Field centered on one cell; 360×363; peripheral blood film: 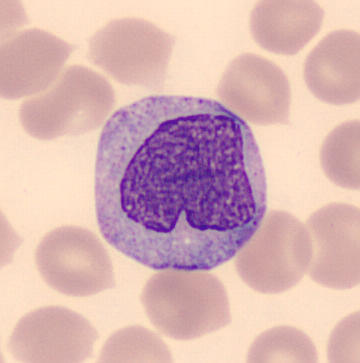

Identified as a monocyte.